Peripheral blood smear; Romanowsky-stained — 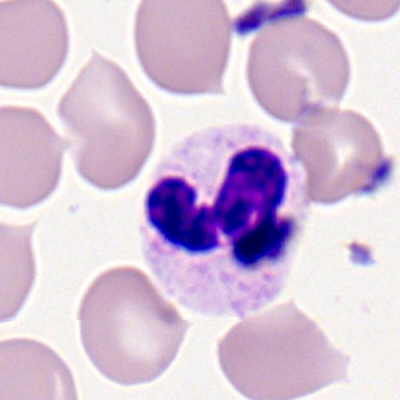 Morphology → neutrophil (segmented).